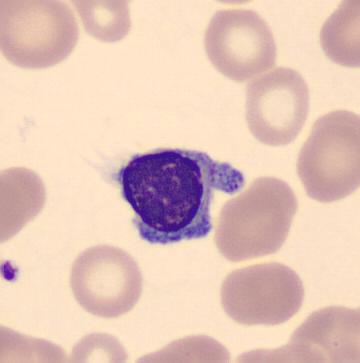
Cell type = lymphocyte.